Peripheral blood smear — 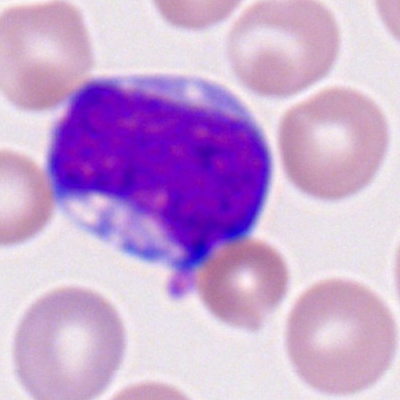

Morphological class = myeloid blast.